Bone marrow aspirate smear; brightfield, 40× oil-immersion objective — 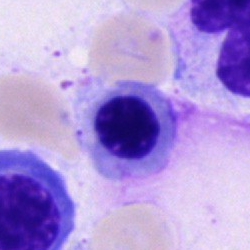Specimen: bone marrow smear.
Classification: nucleated red blood cell.